Bone marrow smear. May-Grünwald-Giemsa/Pappenheim stain
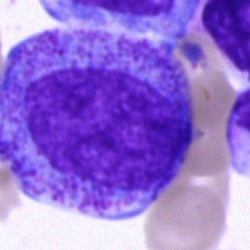
{"cell_type": "progranulocyte", "lineage": "myeloid"}